Bone marrow smear. Cell of interest centered in the field.
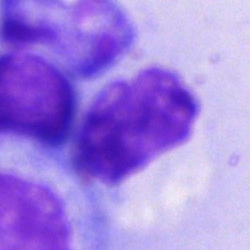
Cell type = unidentifiable cell.